Bone marrow smear.
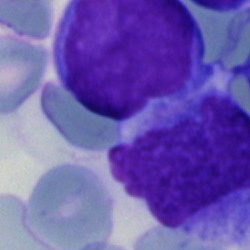 Specimen: bone marrow smear.
Morphological class: blast.